Field centered on one cell · bone marrow aspirate smear — 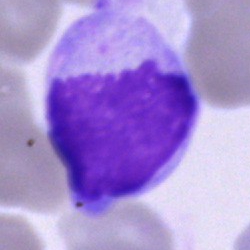 Q: Which cell type is shown here?
A: It is an unidentifiable cell.